250 by 250 pixels. Bone marrow aspirate smear:
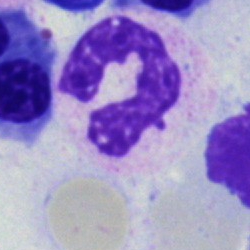
Morphological class: neutrophil (segmented).